Bone marrow aspirate smear; 40× oil immersion; 250×250 px — 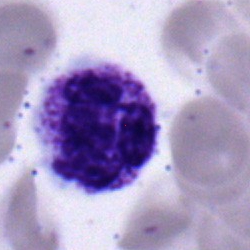
Cell type — neutrophil (segmented).